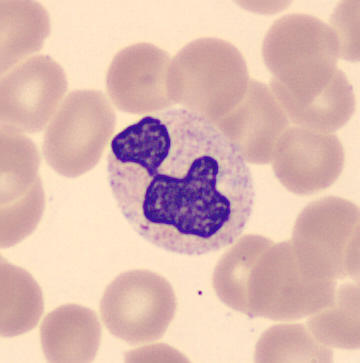

Classification — neutrophil (segmented).

Acquisition: Peripheral blood smear.